Bone marrow aspirate smear: 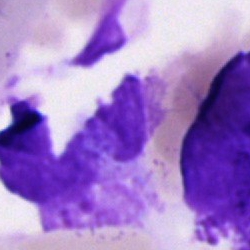
An artifact.